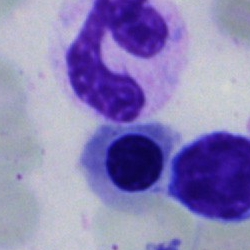Showing an erythroblast.